Bone marrow aspirate smear · 250 by 250 pixels — 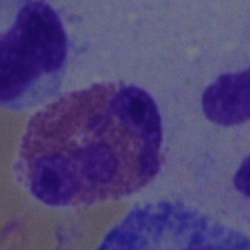The cell type is eosinophilic granulocyte.